Bone marrow smear · May-Grünwald-Giemsa/Pappenheim stain · brightfield, 40× oil-immersion objective: 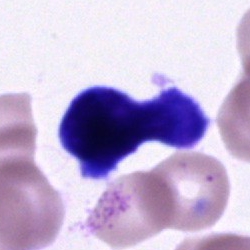
Unidentifiable cell.